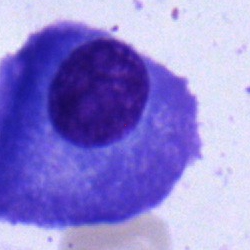Q: What is the morphological classification of this cell?
A: A plasmacyte.